Bone marrow aspirate smear. 40× oil immersion. Cell of interest centered in the field:
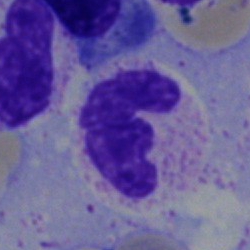

Neutrophil (segmented).